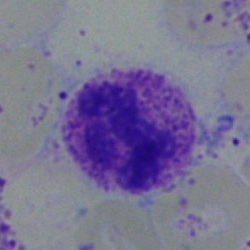The cell shown is a neutrophil (segmented).